Bone marrow smear. Field centered on one cell: 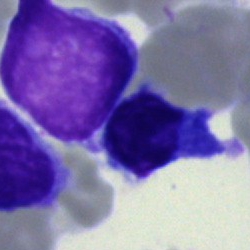
Cell — lymphocyte.